Bone marrow aspirate smear.
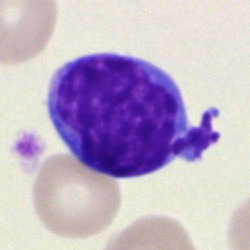 Classification = lymphocyte.